250×250. Bone marrow smear
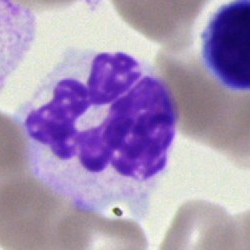
Cell at the center identified as a neutrophil (segmented).